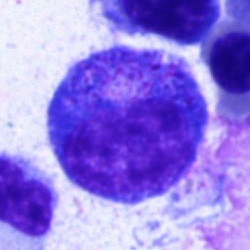
Q: Identify the cell.
A: A promyelocyte.